Field centered on one cell · brightfield microscopy, 40× oil immersion · bone marrow smear: 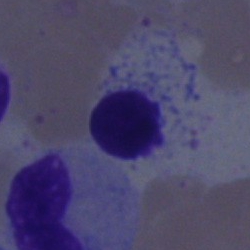

Specimen: bone marrow smear.
Morphological class: lymphocyte.
Lineage: lymphoid.